Bone marrow aspirate smear
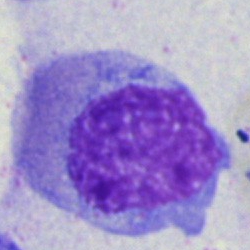{"cell_type": "monocyte"}